Bone marrow aspirate smear.
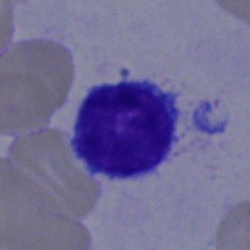
Classification: lymphocyte.